May-Grünwald-Giemsa stain · cropped around one cell · bone marrow aspirate smear: 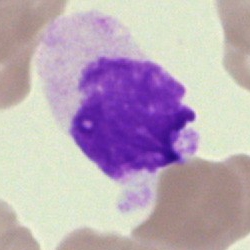

The cell shown is an artifact.